Peripheral blood smear. 400 by 400 pixels. Single-cell crop: 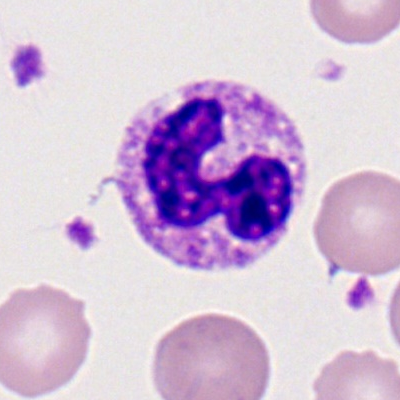
Neutrophil (segmented).